Bone marrow aspirate smear. 40× objective, oil immersion — 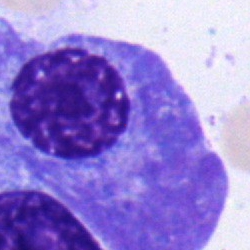

Cell type: plasmacyte.